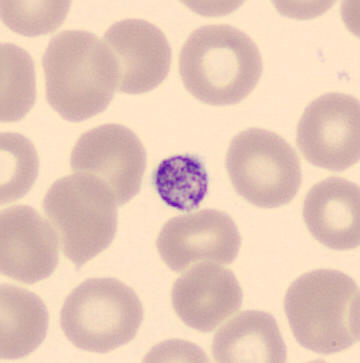
Specimen: peripheral blood smear.
Morphological class: platelet.